Bone marrow smear
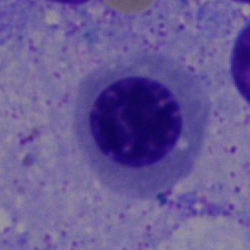
Showing an erythroblast.